Bone marrow aspirate smear:
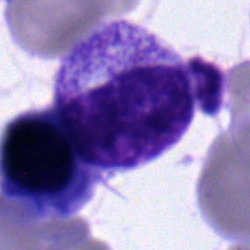Impression → metamyelocyte.